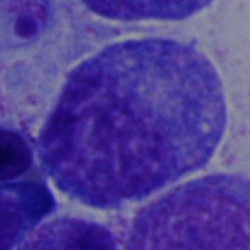 The cell is promyelocyte.